MGG-stained; bone marrow aspirate smear; 250 by 250 pixels
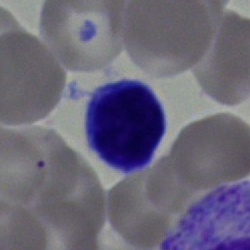

Cell — lymphocyte.